Peripheral blood smear · Romanowsky-stained · cropped around one cell:
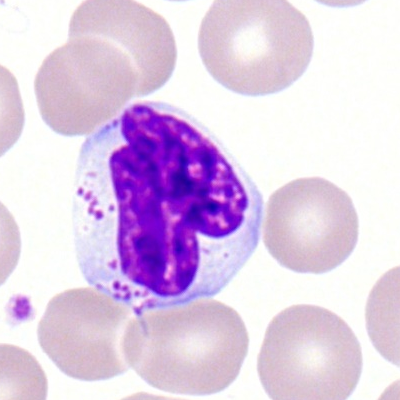
A lymphocyte.